Bone marrow smear.
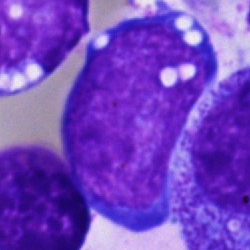 {"cell_type": "pronormoblast", "lineage": "erythroid"}